Bone marrow smear. 250×250 — 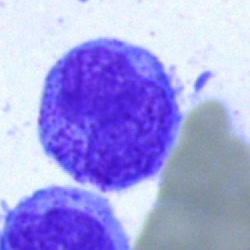
Specimen: bone marrow smear.
Classification: blast.